Brightfield microscopy, 40× oil immersion; bone marrow aspirate smear — 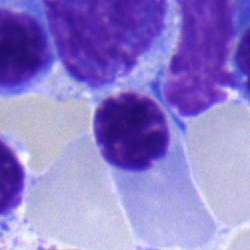

Q: What cell is this?
A: This is an erythroblast.